Field centered on one cell; bone marrow aspirate smear; 40× oil immersion.
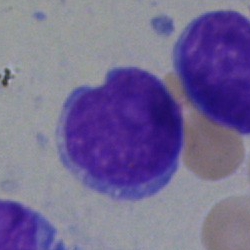

Impression → blast cell.